40× objective, oil immersion. Bone marrow smear. 250 by 250 pixels — 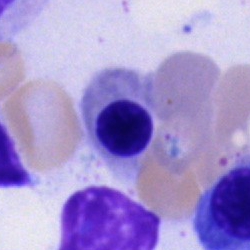
Erythroblast.